Bone marrow aspirate smear:
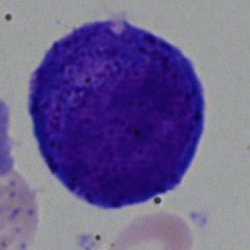

Specimen: bone marrow smear.
Cell type: progranulocyte.
Lineage: myeloid.